Bone marrow aspirate smear
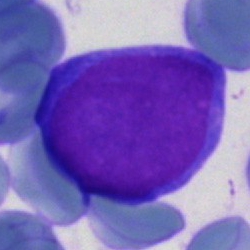Classification — blast.